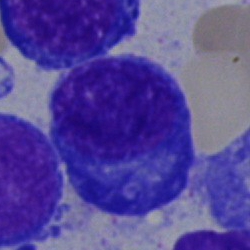This is a plasmacyte.